MGG-stained · 40× oil immersion · bone marrow smear:
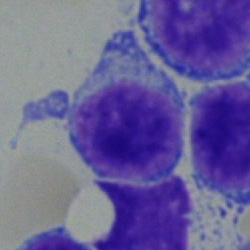 Showing a lymphocyte.